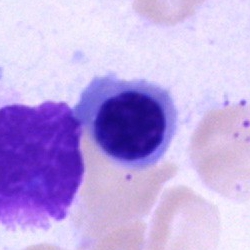
Q: What is shown here?
A: It is a nucleated red blood cell.